Bone marrow smear — 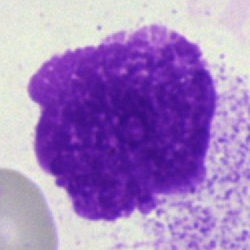

An artefact.